Bone marrow aspirate smear
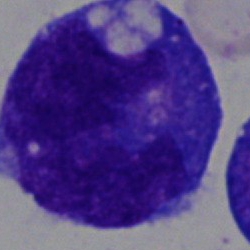 This is a blast.